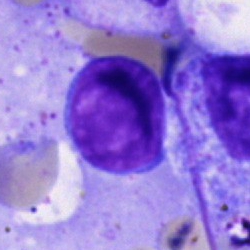 A lymphocyte on a bone marrow smear.